Cropped around one cell. Bone marrow aspirate smear — 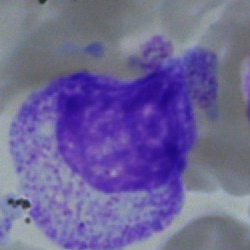Classification = myelocyte.